Cropped around one cell; bone marrow aspirate smear; May-Grünwald-Giemsa/Pappenheim stain: 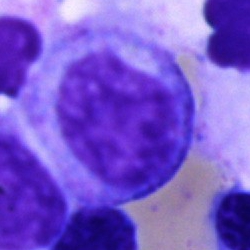Cell at the center identified as a progranulocyte.